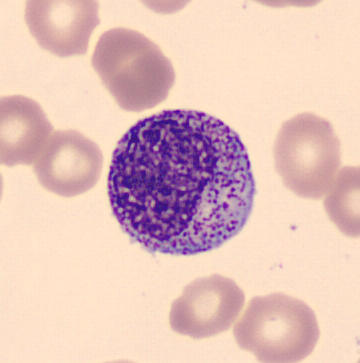 Specimen: peripheral blood smear.
Cell: progranulocyte.